Bone marrow aspirate smear:
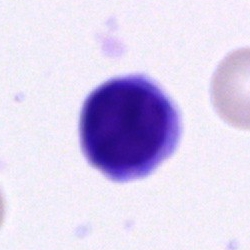 Q: What type of cell is this?
A: Lymphocyte.